Bone marrow aspirate smear · cell of interest centered in the field — 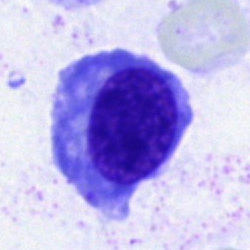 Q: What is shown here?
A: It is a nucleated red blood cell.